MGG-stained · bone marrow aspirate smear · 250×250 px:
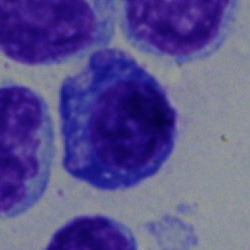
Q: Identify the cell.
A: Plasmacyte.